Bone marrow smear; MGG-stained; brightfield, 40× oil-immersion objective
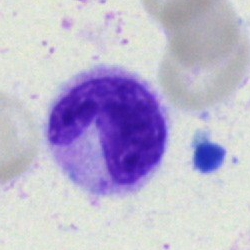Specimen: bone marrow aspirate smear.
Classification: neutrophil (band).